Brightfield microscopy, 40× oil immersion; bone marrow smear.
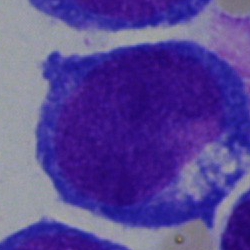Morphological class: blast cell.